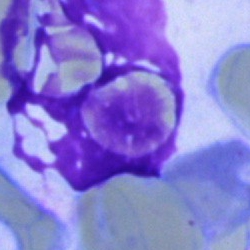

Cell at the center identified as an artefact.